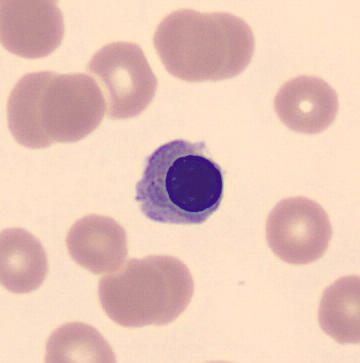

Identified as a normoblast.